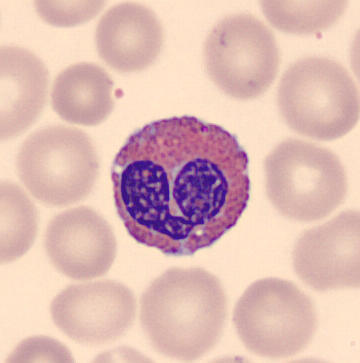Specimen: peripheral blood smear.
Cell type: eosinophilic granulocyte.
Lineage: myeloid.
Acquisition: 360 by 363 pixels.